250 by 250 pixels · bone marrow smear — 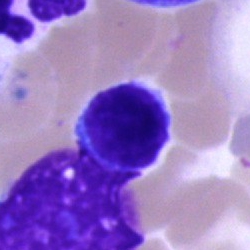 Morphology consistent with a lymphocyte.